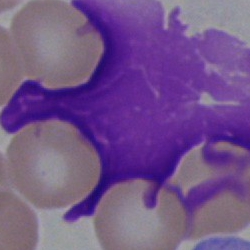

The classification is artifact.